Cropped around one cell. Bone marrow aspirate smear. 250×250 px — 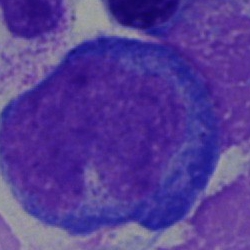Showing a pronormoblast.